Bone marrow aspirate smear:
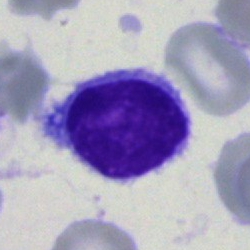
This is a lymphocyte.